Peripheral blood smear · Romanowsky-type stain:
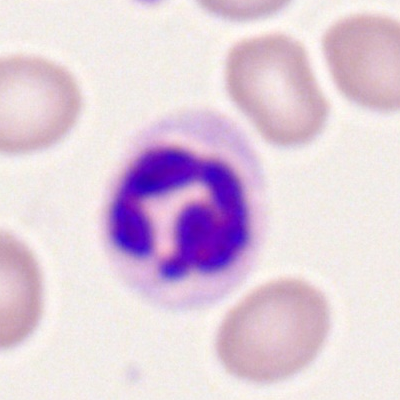Morphology consistent with a polymorphonuclear neutrophil.